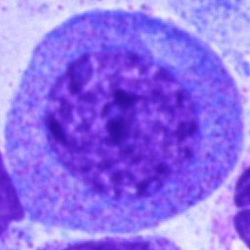 Promyelocyte.